Bone marrow aspirate smear; Pappenheim-stained; 250 by 250 pixels: 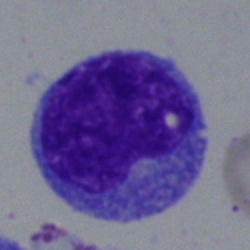The classification is blast.